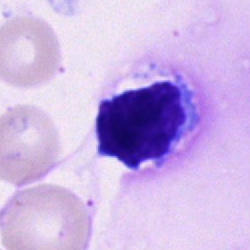
Bone marrow smear showing a lymphocyte.